Bone marrow aspirate smear — 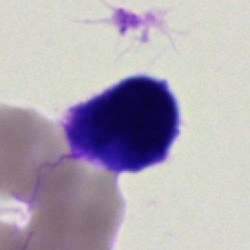

Cell: artifact.